Peripheral blood film
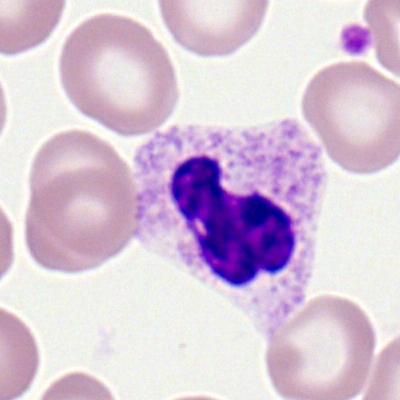

This is a segmented neutrophil.